Bone marrow smear.
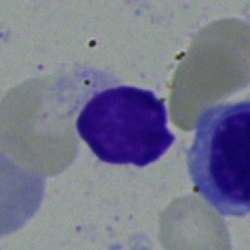Cell type — artifact.